Bone marrow smear; cell of interest centered in the field:
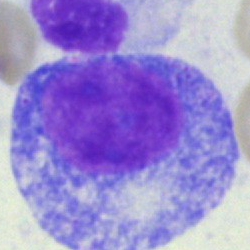
Cell at the center identified as a promyelocyte.